Bone marrow smear: 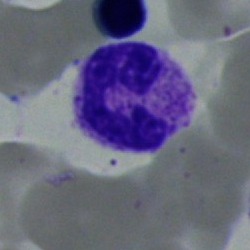 Q: What is shown here?
A: This is a neutrophil (segmented).